Image size 400×400; peripheral blood film — 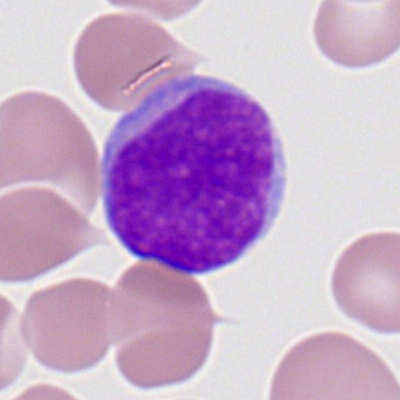A myeloid blast.